Cell of interest centered in the field · bone marrow aspirate smear · 40× objective, oil immersion
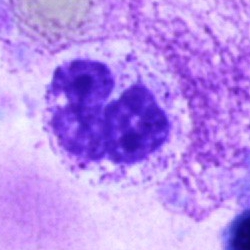
Specimen: bone marrow aspirate smear.
Cell type: neutrophil (band).
Lineage: myeloid.